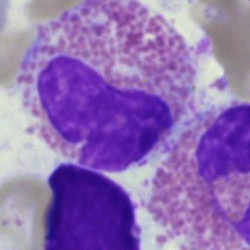
The classification is eosinophil.